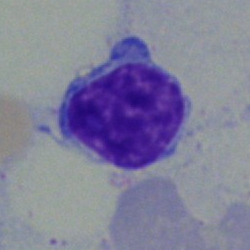
Cell at the center identified as a lymphocyte.